Bone marrow smear. Brightfield microscopy, 40× oil immersion — 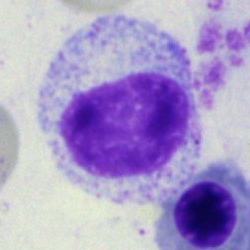Morphological class: myelocyte.